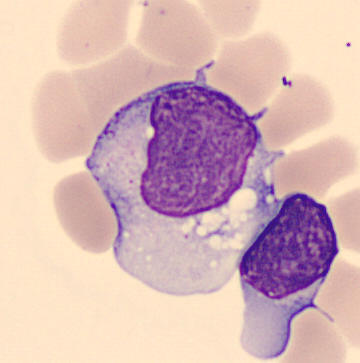The classification is monocyte. Peripheral blood smear.